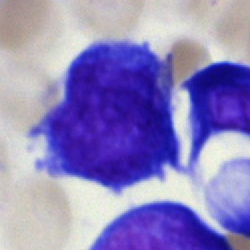 An immature lymphocyte.